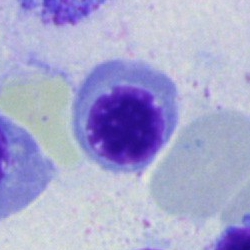Cell at the center identified as a normoblast.